Bone marrow aspirate smear
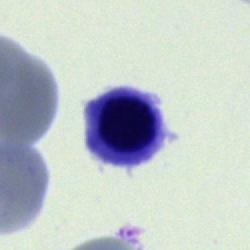
Q: What cell is this?
A: It is a nucleated red blood cell.